40× oil immersion · bone marrow aspirate smear · May-Grünwald-Giemsa/Pappenheim stain: 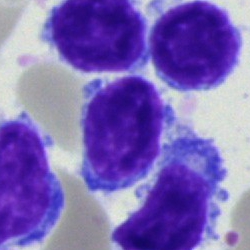 Classification — lymphocyte.